Peripheral blood smear — 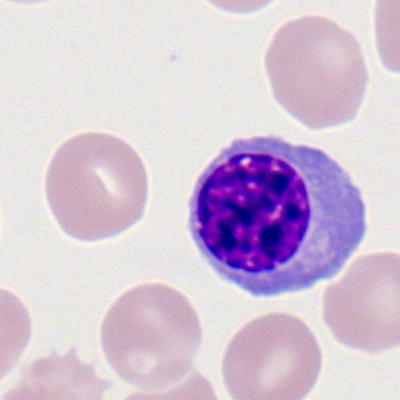 Classification = nucleated red blood cell.